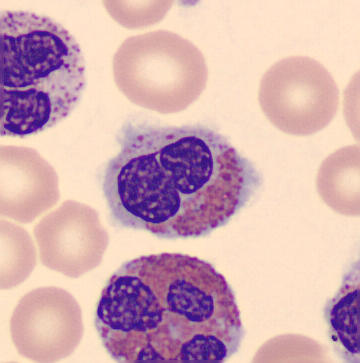 MGG stain. Peripheral blood film.

An eosinophilic granulocyte.